Field centered on one cell; bone marrow aspirate smear; 250×250.
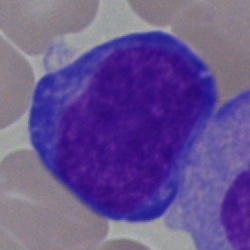

Blast.